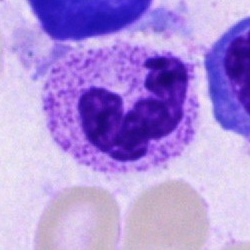
Bone marrow smear showing a segmented neutrophil.